40× oil immersion. Bone marrow smear — 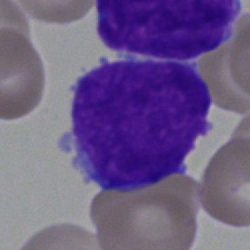
Morphology — blast.